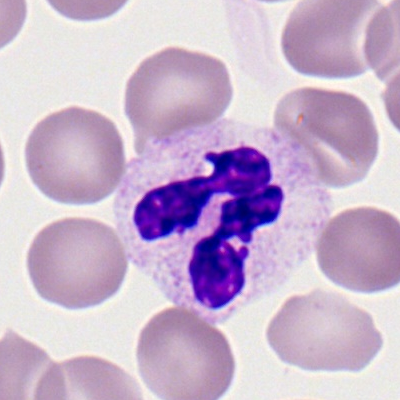 Cell type = neutrophil (segmented).